Bone marrow aspirate smear: 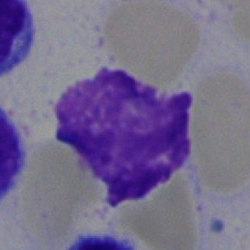

The cell shown is an artifact.